40× oil immersion · bone marrow smear:
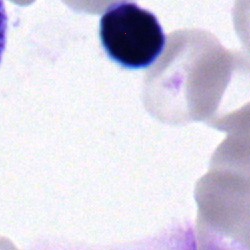 This is a lymphocyte.